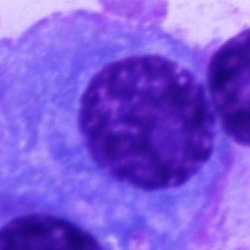
The morphological class is plasmacyte.